MGG-stained; bone marrow smear; 250×250 px — 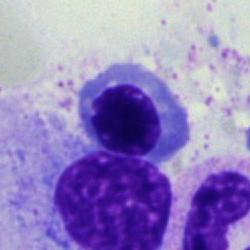
Cell — normoblast.